Peripheral blood smear
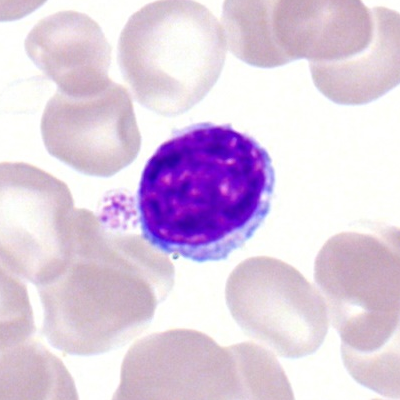 Showing a lymphocyte.